Peripheral blood smear
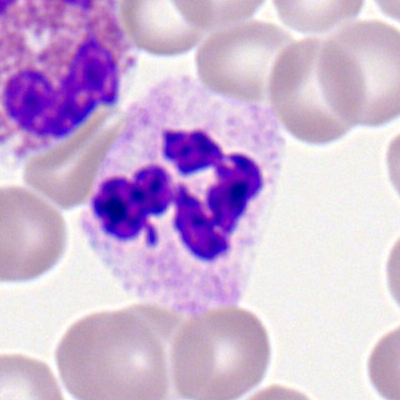Cell type: neutrophil (segmented).